Bone marrow smear · Pappenheim-stained · image size 250×250 — 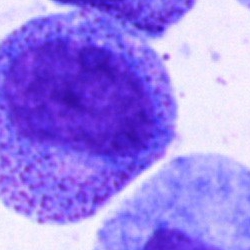Promyelocyte.